Bone marrow aspirate smear; Pappenheim-stained.
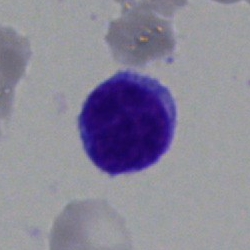
Cell — lymphocyte.